Brightfield microscopy, 40× oil immersion. Bone marrow smear. May-Grünwald-Giemsa stain.
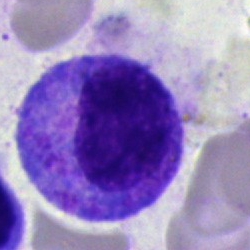

Showing a promyelocyte.